Bone marrow smear; 250×250:
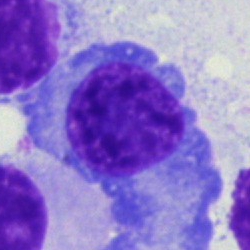

Plasmacyte.